Bone marrow smear: 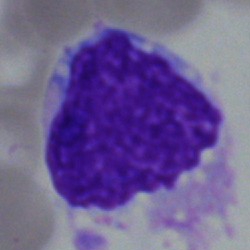

Showing an artefact.